Bone marrow aspirate smear — 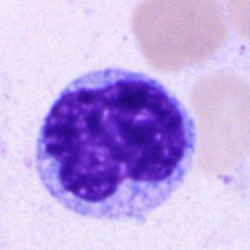

Morphology → blast.